Brightfield microscopy, 40× oil immersion; bone marrow aspirate smear: 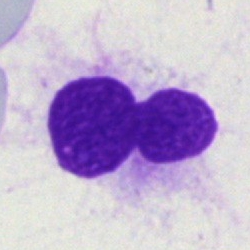The cell shown is an artefact.